Bone marrow aspirate smear.
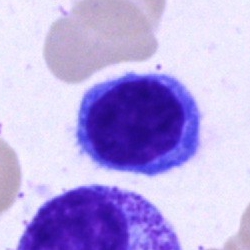Classification — plasma cell.